Bone marrow aspirate smear.
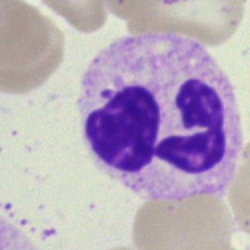Cell = segmented neutrophil.